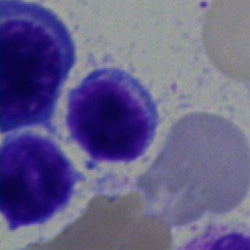
This is a lymphocyte.